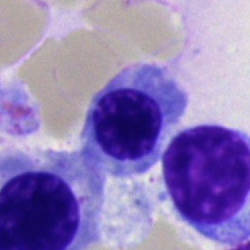Morphological class = nucleated red blood cell.